Bone marrow smear
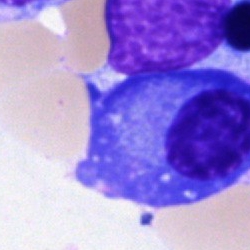

The cell type is plasmacyte.